Bone marrow aspirate smear — 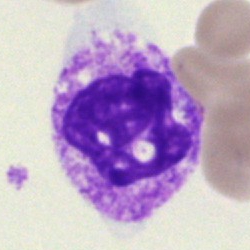

A neutrophil (segmented).